May-Grünwald-Giemsa/Pappenheim stain. Bone marrow aspirate smear. Field centered on one cell — 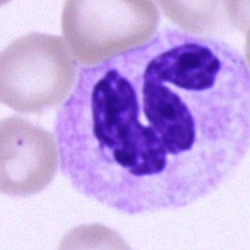

Specimen: bone marrow smear.
Classification: neutrophil (segmented).